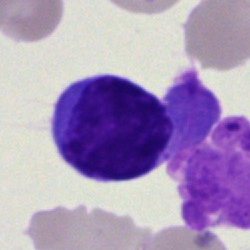

Specimen: bone marrow smear.
Cell: lymphocyte.
Lineage: lymphoid.